Bone marrow aspirate smear: 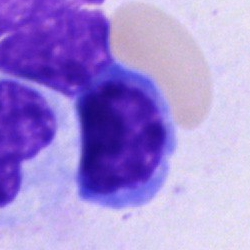
Q: What type of cell is this?
A: A lymphocyte.